Bone marrow smear; May-Grünwald-Giemsa stain: 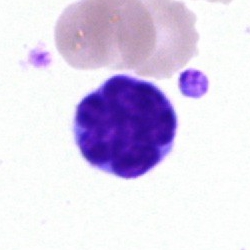 This is a lymphocyte.